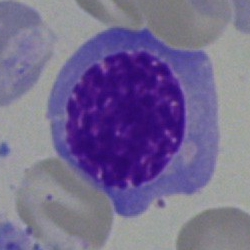

Bone marrow smear showing a normoblast.